Bone marrow aspirate smear — 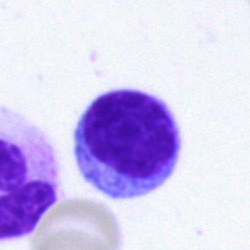 Morphology — lymphocyte.